Bone marrow aspirate smear
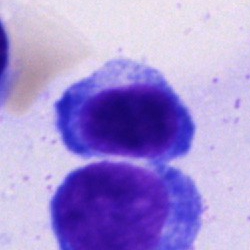 Morphological class = lymphocyte.